Brightfield microscopy, 40× oil immersion · bone marrow smear · Pappenheim-stained: 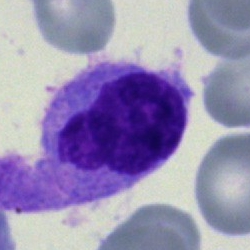
Monocyte.